Peripheral blood film: 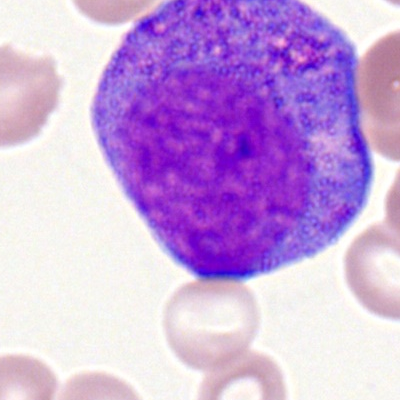 Cell type: promyelocyte.